250×250 px; bone marrow aspirate smear; brightfield, 40× oil-immersion objective: 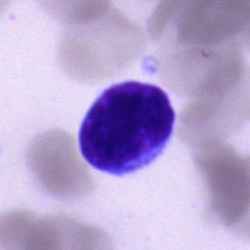Q: What type of cell is this?
A: It is a lymphocyte.